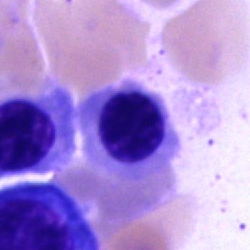Morphological class = normoblast.